Peripheral blood smear
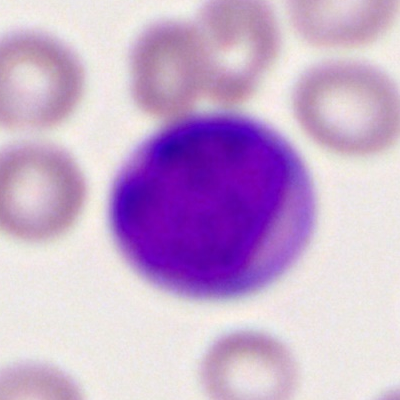
Morphology consistent with a myeloid blast.